Bone marrow aspirate smear; 40× oil immersion; MGG-stained
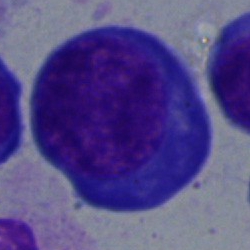 A proerythroblast.